40× objective, oil immersion; bone marrow smear — 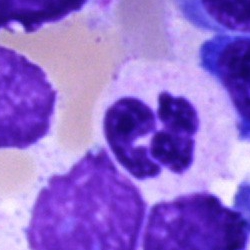 Morphology consistent with a neutrophil (segmented).